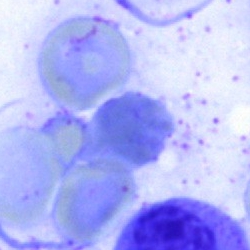This is an artifact.